Bone marrow smear:
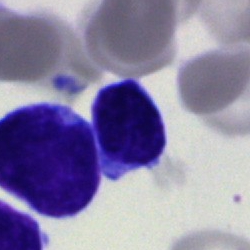
Morphological class: blast cell.